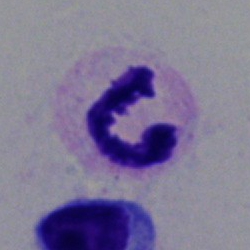
Q: What cell is this?
A: Segmented neutrophil.